Bone marrow smear
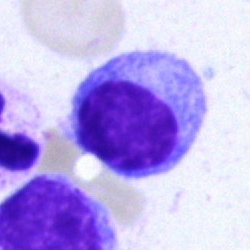
Specimen: bone marrow aspirate smear.
Cell: lymphocyte.